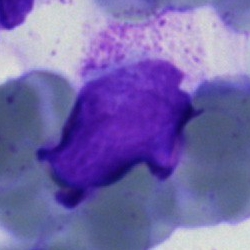 Morphology → blast.